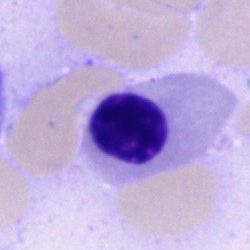 Impression — nucleated red cell.